Peripheral blood film. Cell of interest centered in the field:
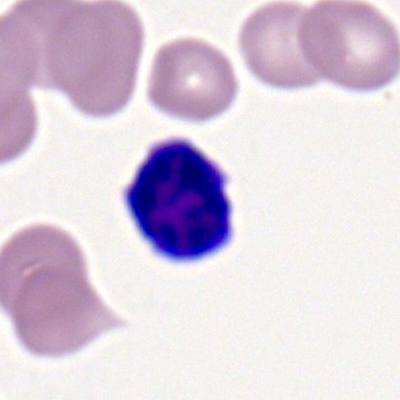

The cell type is typical lymphocyte.